Cropped around one cell. Bone marrow smear.
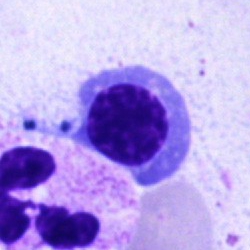

The cell type is nucleated red cell.